Bone marrow aspirate smear.
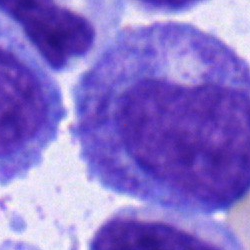 Classification = promyelocyte.